Bone marrow aspirate smear:
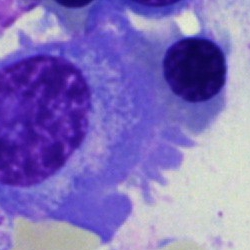

The morphological class is plasmacyte.